May-Grünwald-Giemsa/Pappenheim stain · bone marrow smear · field centered on one cell — 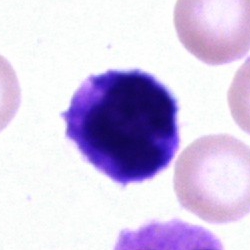Showing an unidentifiable cell.